Bone marrow smear: 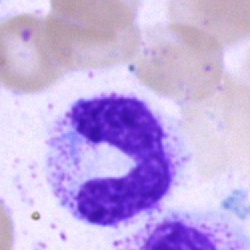

Morphology → neutrophil (band).